MGG-stained; bone marrow smear; 40× oil immersion.
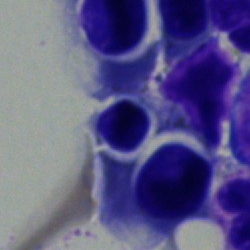 The cell is erythroblast.